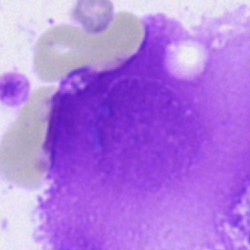 Cell at the center identified as an artifact.